Bone marrow aspirate smear — 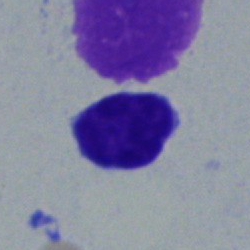
A lymphocyte.